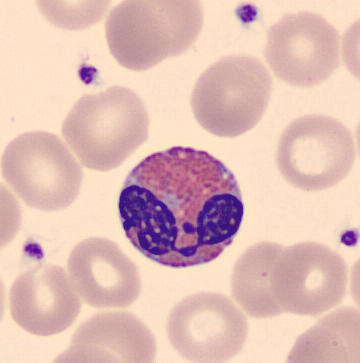 Q: What is shown here?
A: This is an eosinophil.

Preparation: Peripheral blood film · cell of interest centered in the field.